Image size 250×250 · bone marrow aspirate smear.
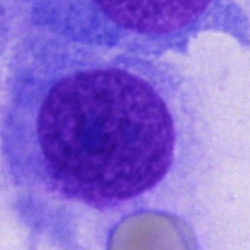

Classification — other cell.